Bone marrow aspirate smear
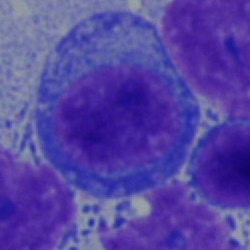
The cell is plasma cell.